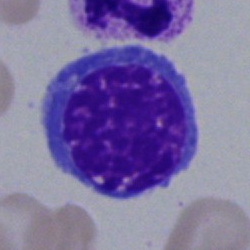
Bone marrow smear showing a nucleated red blood cell.